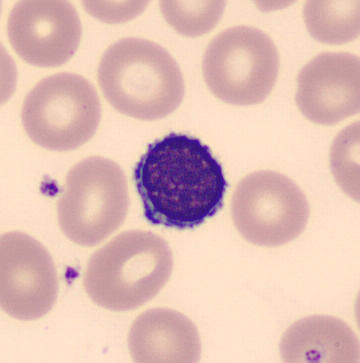Specimen: peripheral blood smear.
Classification: lymphocyte.